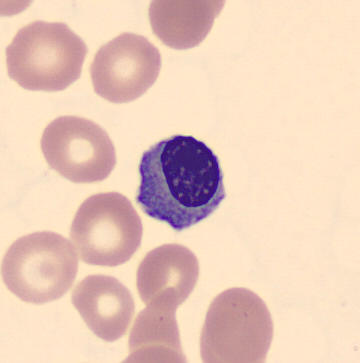 This is an erythroblast. Preparation: Peripheral blood film.